Bone marrow aspirate smear
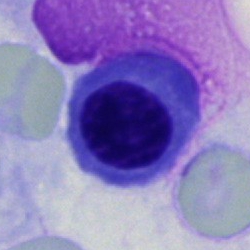
Specimen: bone marrow smear.
Morphological class: nucleated red blood cell.